Bone marrow smear.
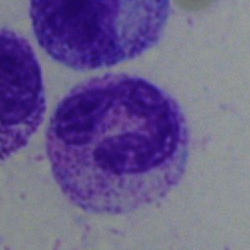

Morphology — stab cell.